Cropped around one cell; bone marrow smear; brightfield microscopy, 40× oil immersion
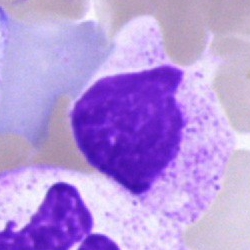Specimen: bone marrow smear.
Classification: artefact.